Bone marrow smear; Pappenheim-stained:
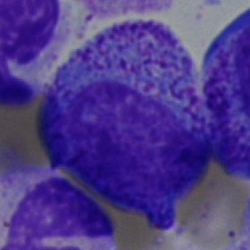Cell type — promyelocyte.